40× objective, oil immersion; bone marrow smear
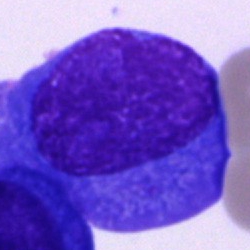 Impression — plasma cell.